Bone marrow smear; image size 250×250 — 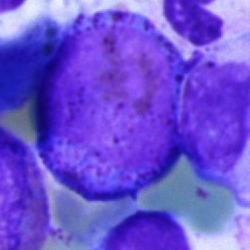

Promyelocyte.